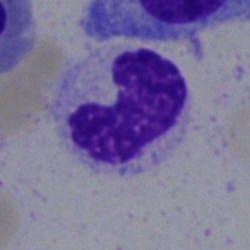
Bone marrow smear showing a band neutrophil.